Bone marrow smear · cell of interest centered in the field
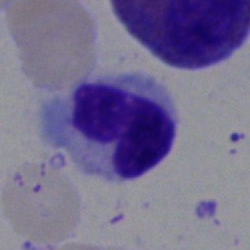
Neutrophil (segmented).